Bone marrow smear:
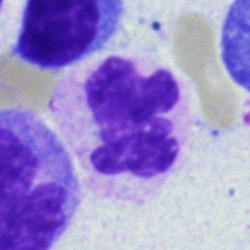{"cell_type": "polymorphonuclear neutrophil"}